May-Grünwald-Giemsa stain; bone marrow aspirate smear: 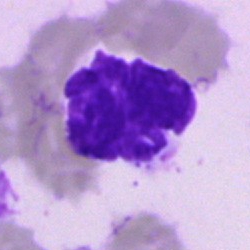

Cell at the center identified as an artifact.